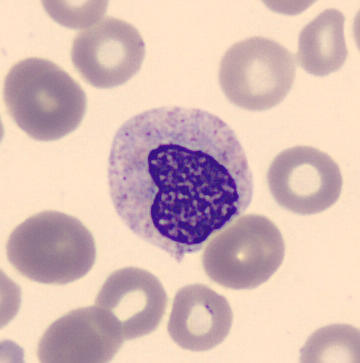Acquisition: Peripheral blood film. Morphology consistent with a metamyelocyte.